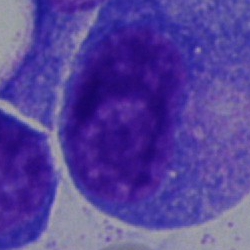Classification = progranulocyte.